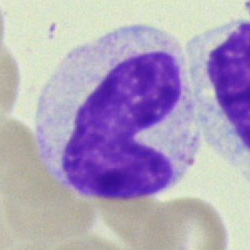
Band-form neutrophil.